Bone marrow smear — 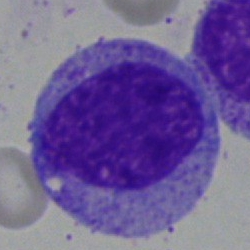 Showing a progranulocyte.